Brightfield, 40× oil-immersion objective. Bone marrow smear:
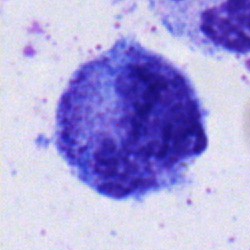

The cell is progranulocyte.